Bone marrow smear.
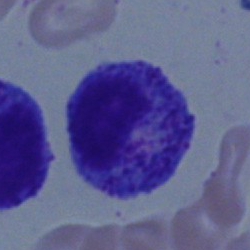 Cell — myelocyte.